Bone marrow smear:
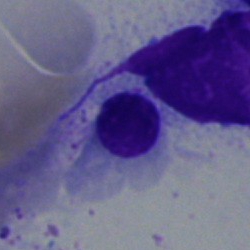

Specimen: bone marrow smear.
Classification: nucleated red cell.
Lineage: erythroid.